Single-cell crop. Bone marrow smear:
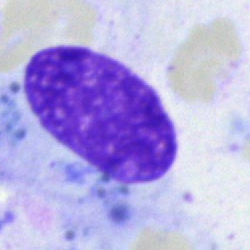The cell is other cell type.